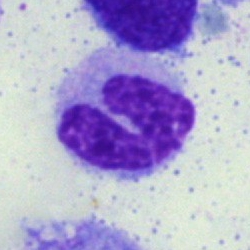
Cell type — band neutrophil.